Bone marrow smear · Pappenheim-stained
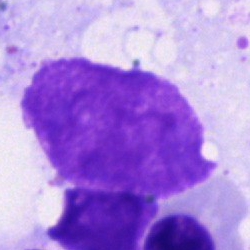Cell type: artifact.